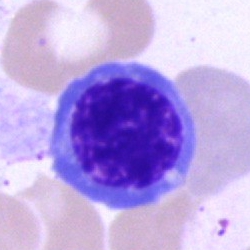
Q: Identify the cell.
A: This is a nucleated red cell.